Bone marrow smear:
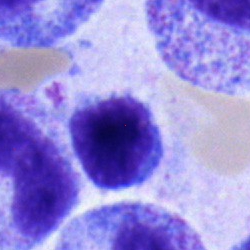

Q: Which cell type is shown here?
A: A lymphocyte.